Bone marrow aspirate smear: 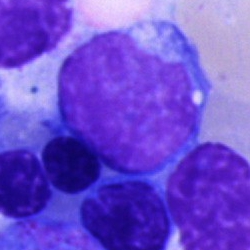This is a blast cell.